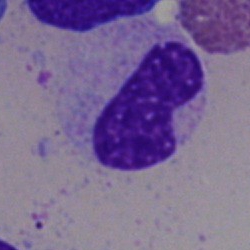
Q: What is shown here?
A: A stab cell.